Bone marrow smear · single-cell crop: 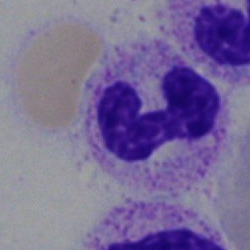

Classification = segmented neutrophil.